Bone marrow aspirate smear:
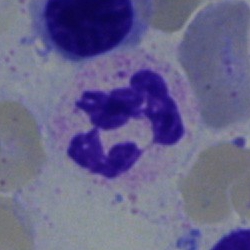
Q: What cell is this?
A: This is a segmented neutrophil.